Bone marrow aspirate smear.
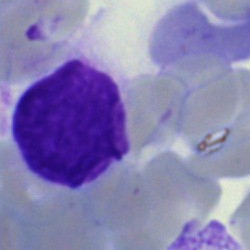 Specimen: bone marrow smear.
Cell type: artefact.